May-Grünwald-Giemsa stain. Bone marrow smear: 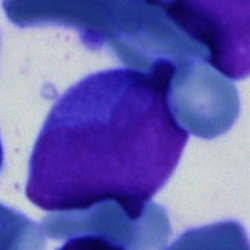
Specimen: bone marrow aspirate smear.
Morphological class: blast cell.